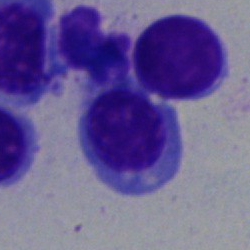

Specimen: bone marrow smear.
Classification: nucleated red cell.